Single-cell crop; peripheral blood smear — 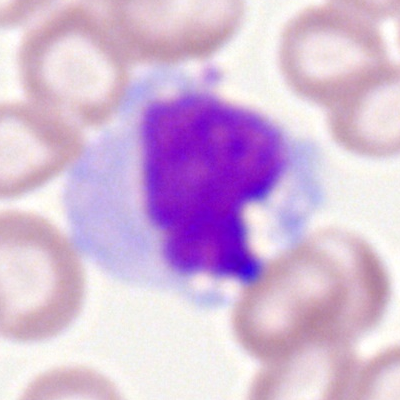Morphological class = monocyte.